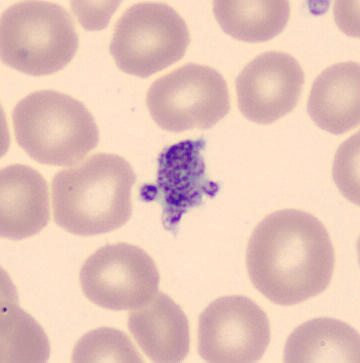 Acquisition: Automated cell imaging (CellaVision DM96); peripheral blood smear; May-Grünwald-Giemsa-stained.

Morphology consistent with a thrombocyte.